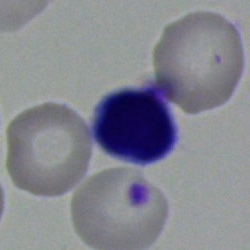Morphology → lymphocyte.